Bone marrow smear: 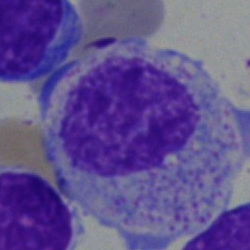

{"cell_type": "myelocyte"}